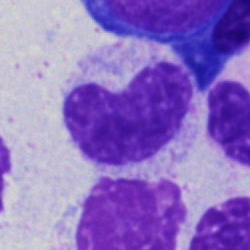

Metamyelocyte.